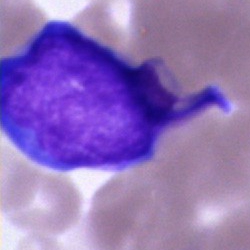Showing a blast cell.